Bone marrow aspirate smear; May-Grünwald-Giemsa/Pappenheim stain; image size 250×250 — 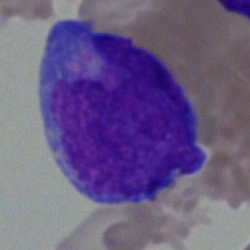
Q: Which cell type is shown here?
A: A blast.